40× oil immersion; bone marrow smear:
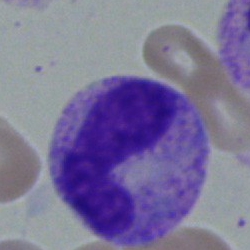The cell shown is a neutrophil (band).